Bone marrow aspirate smear; 250×250 px
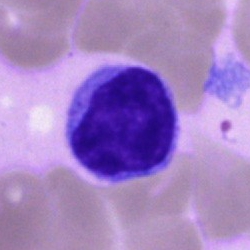

Cell type: lymphocyte.